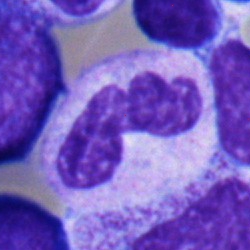

The classification is polymorphonuclear neutrophil.